Bone marrow aspirate smear — 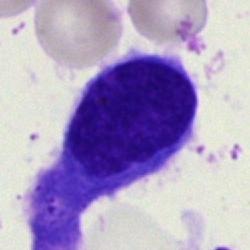Showing a lymphocyte.